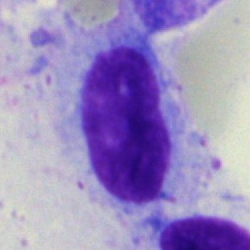
The cell is artefact.